Bone marrow aspirate smear; cropped around one cell
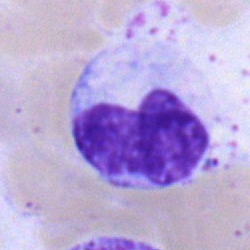 Cell type = monocyte.